Bone marrow smear. Image size 250×250 — 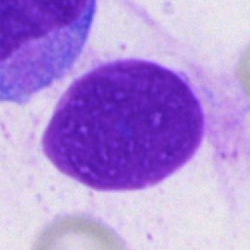
Specimen: bone marrow aspirate smear.
Cell: artefact.